Peripheral blood smear.
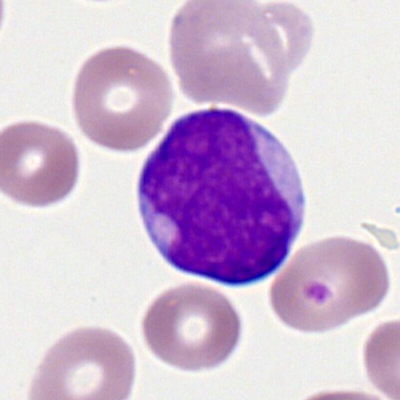
{"cell_type": "myeloblast", "lineage": "myeloid"}